Bone marrow aspirate smear. Cropped around one cell. Pappenheim-stained: 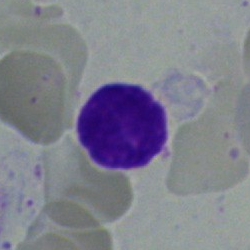Cell = lymphocyte.